MGG-stained. Bone marrow smear. 250 by 250 pixels — 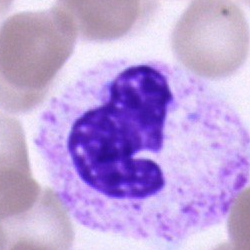

Classification — neutrophil (segmented).